Bone marrow aspirate smear · field centered on one cell: 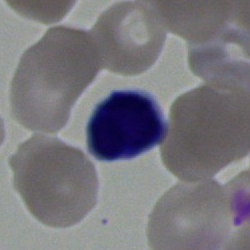
Showing a lymphocyte.